Pappenheim-stained; bone marrow smear.
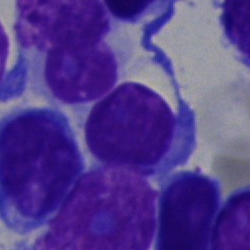

This is a lymphocyte.